Brightfield, 40× oil-immersion objective; bone marrow smear — 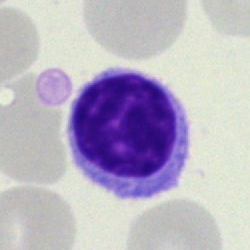

Classification = lymphocyte.